Bone marrow smear.
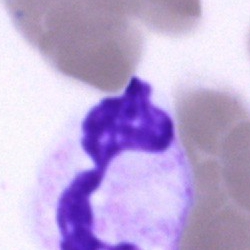 Specimen: bone marrow aspirate smear.
Cell: polymorphonuclear neutrophil.
Lineage: myeloid.